Bone marrow smear.
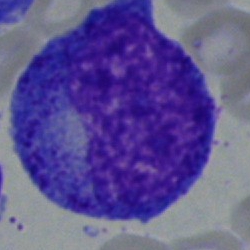

Showing a progranulocyte.